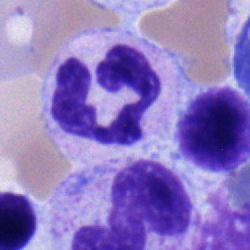The cell shown is a neutrophil (segmented).